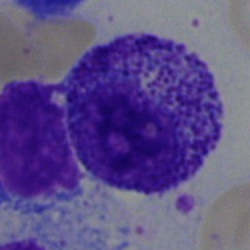 The cell is myelocyte.